May-Grünwald-Giemsa stain. Bone marrow smear: 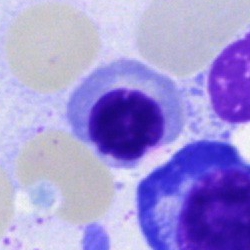Showing a normoblast.